Bone marrow aspirate smear:
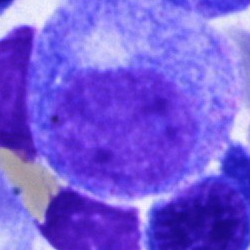 Q: What type of cell is this?
A: A promyelocyte.